Cell of interest centered in the field · bone marrow smear: 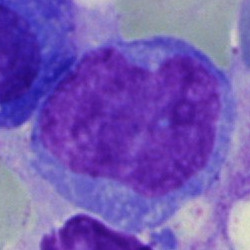 This is a monocyte.